May-Grünwald-Giemsa/Pappenheim stain · bone marrow aspirate smear — 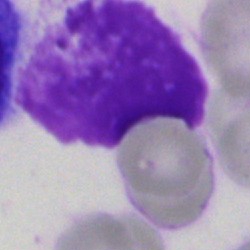 Q: What is shown here?
A: An artifact.